Bone marrow aspirate smear; 250×250: 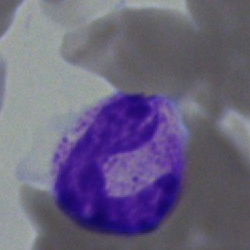
Morphology consistent with a band neutrophil.